Bone marrow smear:
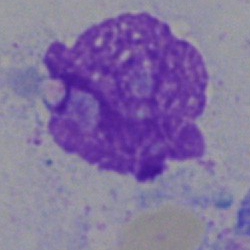 This is an artifact.